Bone marrow aspirate smear: 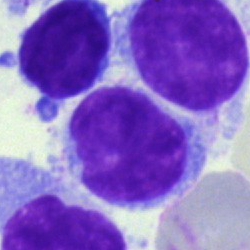 Classification — artifact.